Peripheral blood smear.
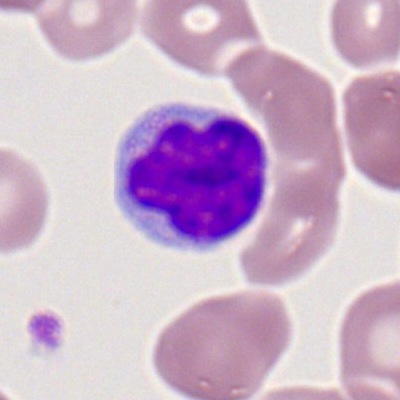
Q: Which cell type is shown here?
A: It is a typical lymphocyte.